Bone marrow smear. 40× objective, oil immersion.
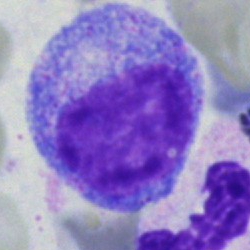Classification — proerythroblast.